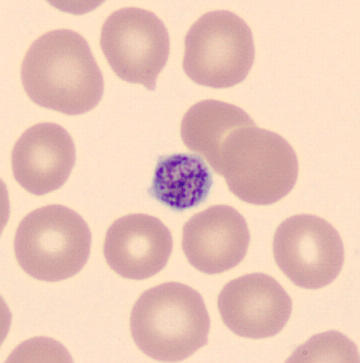
Image: Peripheral blood smear; image size 360×363; May-Grünwald-Giemsa-stained.
Identified as a platelet.